Bone marrow aspirate smear — 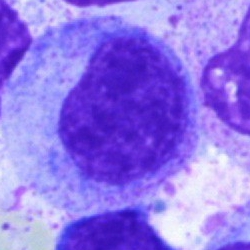Q: Identify the cell.
A: It is a promyelocyte.